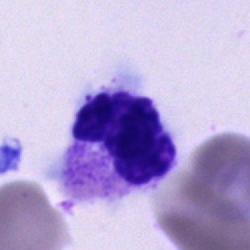

Q: What is shown here?
A: An unidentifiable cell.